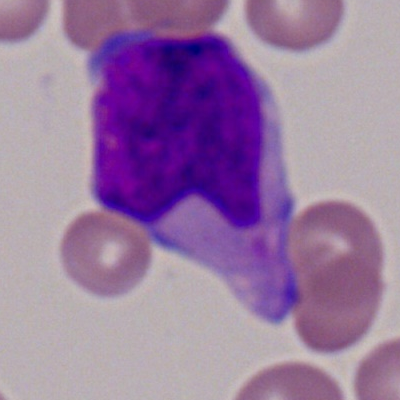

Myeloblast.